Bone marrow aspirate smear · Pappenheim-stained:
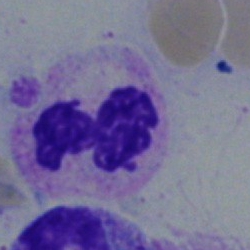 A polymorphonuclear neutrophil.